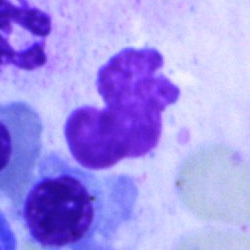Q: What is shown here?
A: An artefact.